Bone marrow smear; single-cell crop.
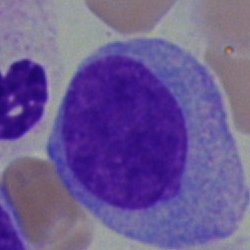 Blast cell.